Bone marrow smear:
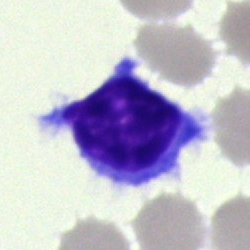
Specimen: bone marrow smear.
Morphological class: lymphocyte.
Lineage: lymphoid.